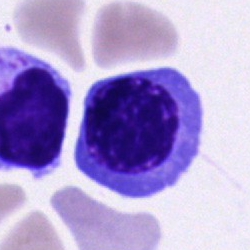Q: Identify the cell.
A: It is a nucleated red blood cell.